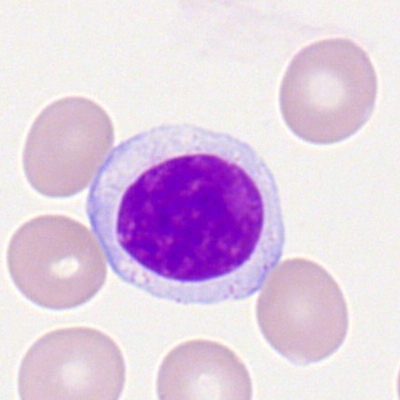

Morphology — typical lymphocyte.